Bone marrow smear: 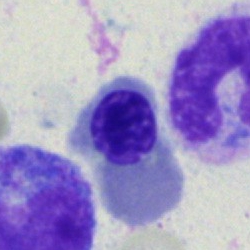 A nucleated red cell.